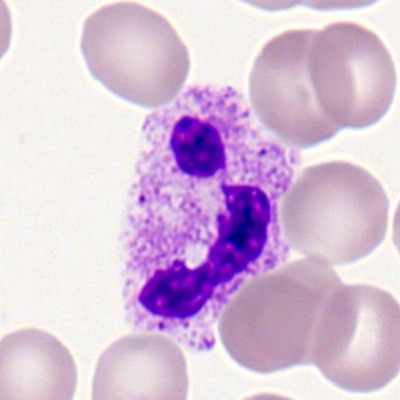Specimen: peripheral blood film.
Cell: polymorphonuclear neutrophil.